250 by 250 pixels; bone marrow smear — 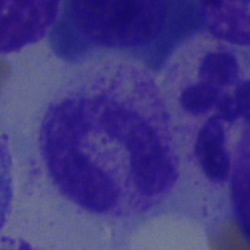

Q: Which cell type is shown here?
A: This is a stab cell.